Peripheral blood smear: 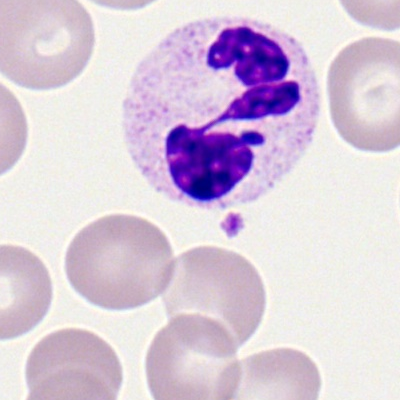
Showing a segmented neutrophil.